250×250 px; bone marrow aspirate smear: 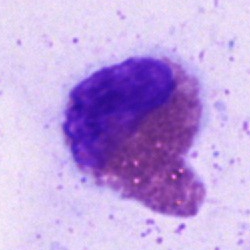

The morphological class is eosinophil.